40× objective, oil immersion; bone marrow aspirate smear:
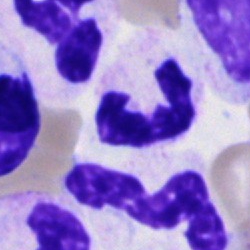

Cell at the center identified as a polymorphonuclear neutrophil.